Bone marrow smear — 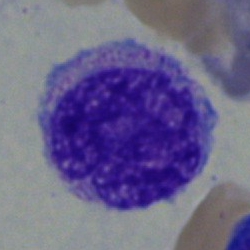 This is a myelocyte.